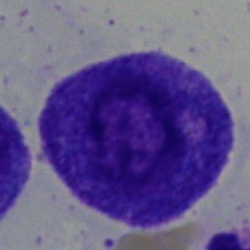
{"cell_type": "promyelocyte"}